Bone marrow aspirate smear · 40× oil immersion
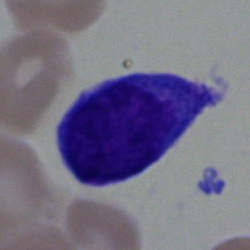

Specimen: bone marrow smear.
Cell type: blast.